Bone marrow smear:
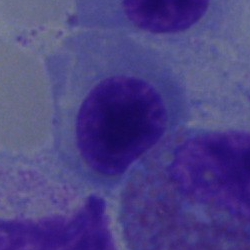Specimen: bone marrow smear.
Morphological class: erythroblast.
Lineage: erythroid.